Bone marrow aspirate smear; 40× oil immersion.
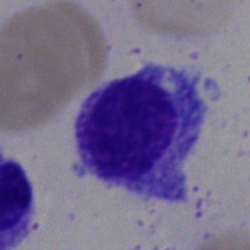
Q: Which cell type is shown here?
A: Erythroblast.